Bone marrow smear — 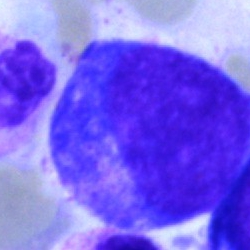 Cell at the center identified as a promyelocyte.